Peripheral blood film
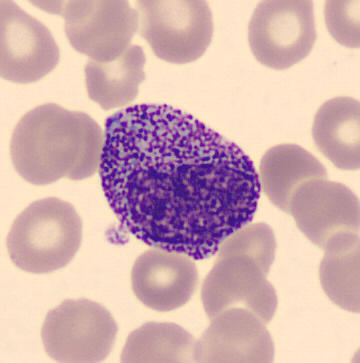
Impression → progranulocyte.